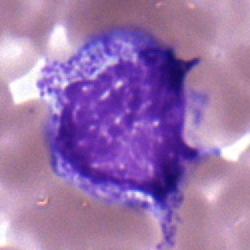
Classification: myelocyte.